Brightfield microscopy, 40× oil immersion · bone marrow aspirate smear · 250×250
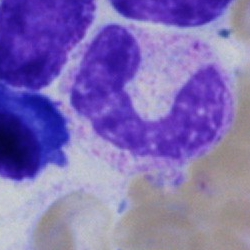Specimen: bone marrow aspirate smear.
Classification: band-form neutrophil.